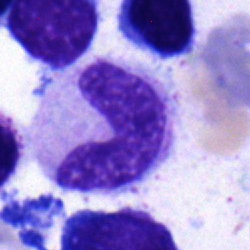
{"cell_type": "band neutrophil", "lineage": "myeloid"}